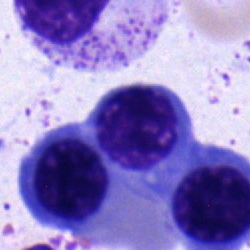Cell type — nucleated red cell.